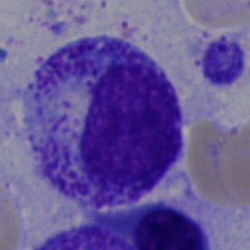

Specimen: bone marrow aspirate smear.
Cell: progranulocyte.
Lineage: myeloid.